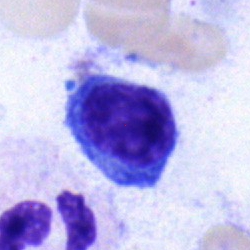 Q: Identify the cell.
A: Lymphocyte.